Bone marrow smear: 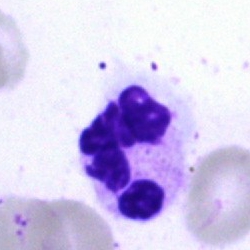
Impression — segmented neutrophil.